Bone marrow smear
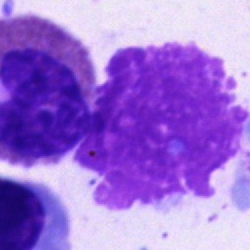
The cell shown is an artefact.